Bone marrow smear
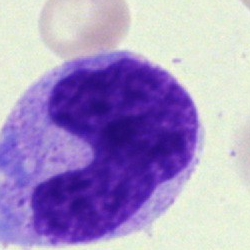

Specimen: bone marrow smear.
Cell: band neutrophil.
Lineage: myeloid.